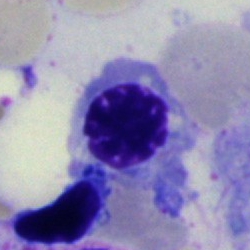

{"cell_type": "erythroblast", "lineage": "erythroid"}